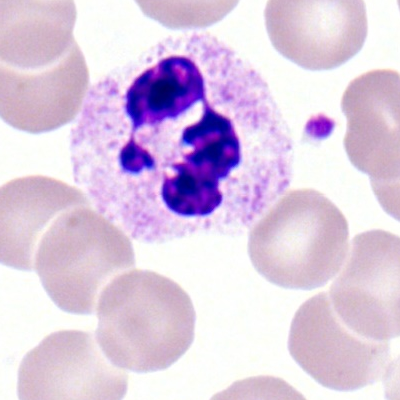
Morphology → neutrophil (segmented).